Bone marrow aspirate smear; 40× objective, oil immersion; single-cell crop.
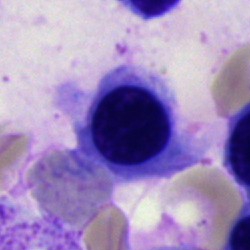

Cell type = erythroblast.